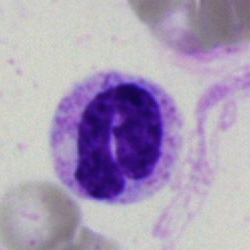Cell at the center identified as a neutrophil (segmented).